Peripheral blood smear.
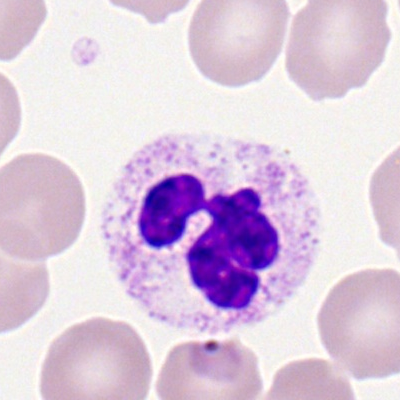 The morphological class is polymorphonuclear neutrophil.